250 by 250 pixels; bone marrow smear; cell of interest centered in the field.
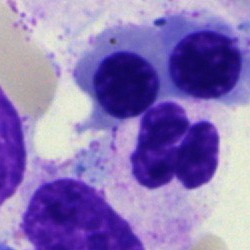Cell at the center identified as a neutrophil (segmented).